Bone marrow smear.
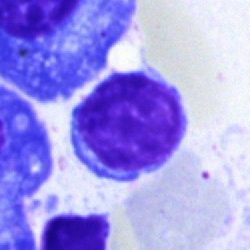

Specimen: bone marrow aspirate smear.
Cell type: lymphocyte.